Bone marrow aspirate smear:
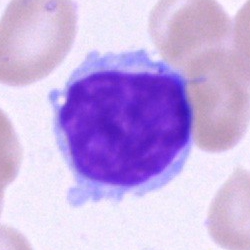

Specimen: bone marrow smear.
Cell: lymphocyte.